100× oil immersion; 400×400 px; peripheral blood film:
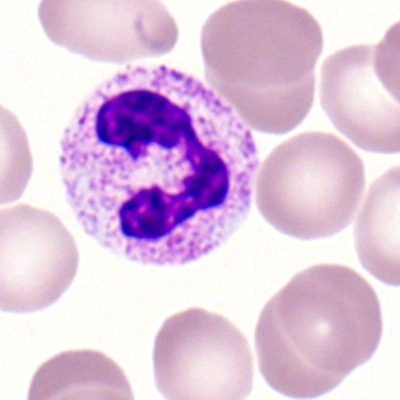Cell type = polymorphonuclear neutrophil.